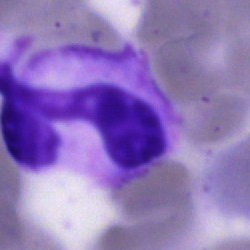
A segmented neutrophil on a bone marrow smear.